Bone marrow aspirate smear · cell of interest centered in the field — 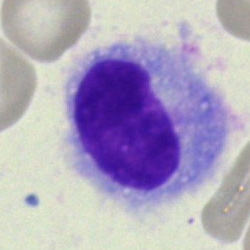
Hairy cell.